Bone marrow smear.
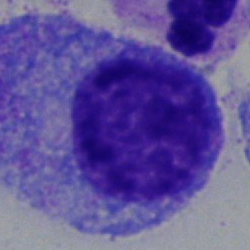

{"cell_type": "progranulocyte"}